250 by 250 pixels. May-Grünwald-Giemsa/Pappenheim stain. Bone marrow smear — 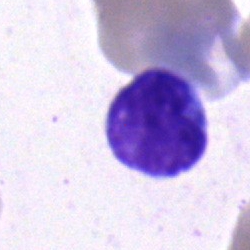 Q: Which cell type is shown here?
A: A lymphocyte.